May-Grünwald-Giemsa stain. 250×250 px. Bone marrow aspirate smear:
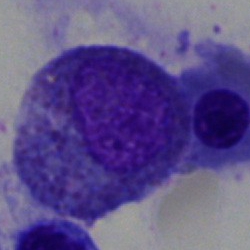 Classification — eosinophil.